Bone marrow smear; cell of interest centered in the field — 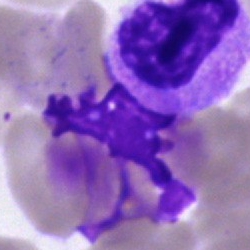Morphology consistent with an artifact.